Single-cell crop; bone marrow smear:
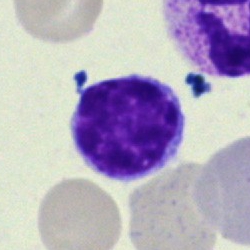This is a lymphocyte.